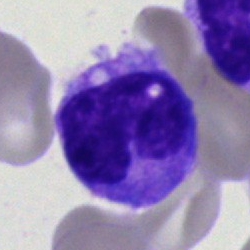 Bone marrow smear showing a monocyte.